Bone marrow aspirate smear — 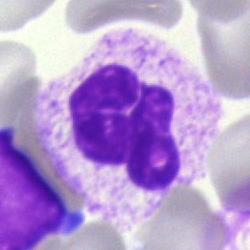
Q: What cell is this?
A: Segmented neutrophil.